Cell of interest centered in the field. 400×400 px. Peripheral blood smear
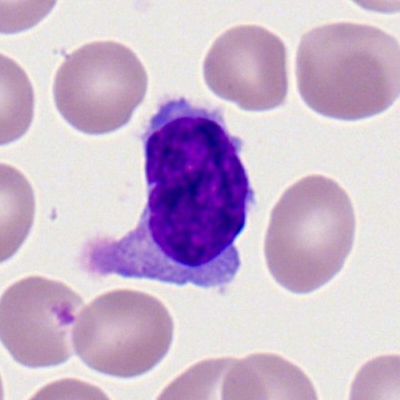
Q: What is shown here?
A: A lymphocyte.